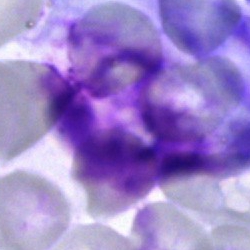 Morphological class = artefact.